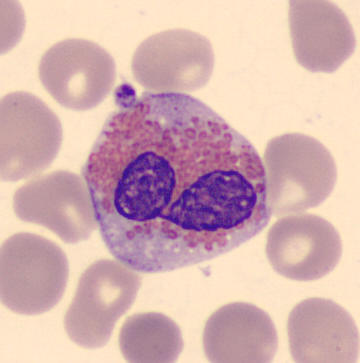
Showing an eosinophil. MGG-stained. Peripheral blood smear.